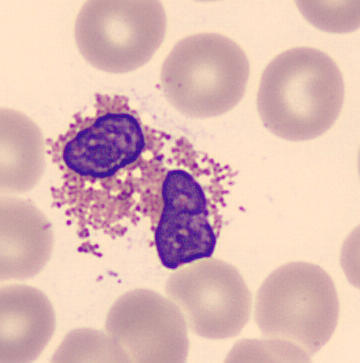
Morphology — eosinophil.

Image: Peripheral blood smear.